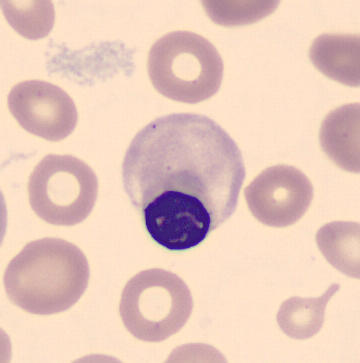

Image: Peripheral blood smear.
Morphology consistent with a nucleated red cell.